Bone marrow smear — 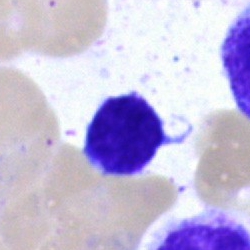 Q: Which cell type is shown here?
A: It is a lymphocyte.